Bone marrow aspirate smear: 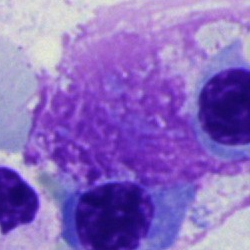
Morphological class: artefact.